MGG-stained; single-cell crop; bone marrow aspirate smear — 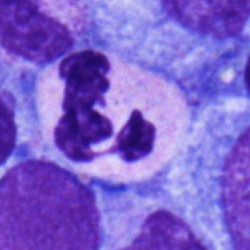
Impression — segmented neutrophil.